Bone marrow smear. Field centered on one cell
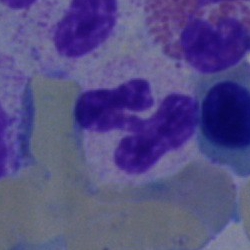Morphology → polymorphonuclear neutrophil.